Bone marrow aspirate smear — 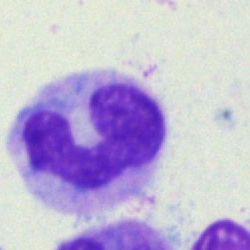This is a monocyte.